Cell of interest centered in the field; bone marrow aspirate smear
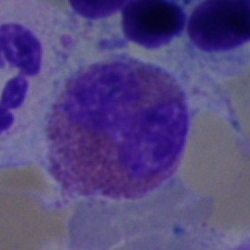 Cell — eosinophilic granulocyte.